Peripheral blood smear · field centered on one cell — 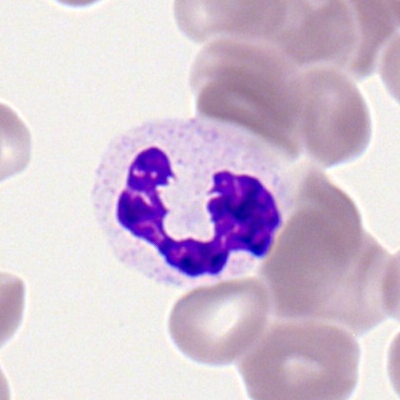 {"cell_type": "segmented neutrophil"}